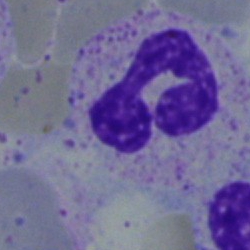
Morphological class — segmented neutrophil.